Romanowsky-type stain · peripheral blood smear
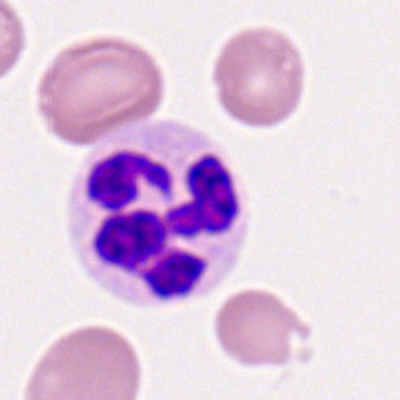Classification: segmented neutrophil.